40× objective, oil immersion. Bone marrow smear — 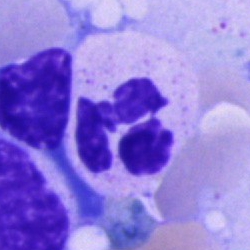

Morphological class: polymorphonuclear neutrophil.